Bone marrow smear. 40× objective, oil immersion: 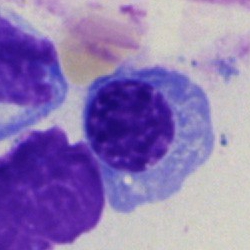
Cell type — erythroblast.